Bone marrow aspirate smear · May-Grünwald-Giemsa/Pappenheim stain · 40× oil immersion: 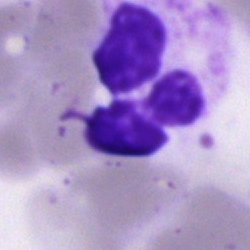Cell at the center identified as a polymorphonuclear neutrophil.